Bone marrow smear; 250 by 250 pixels: 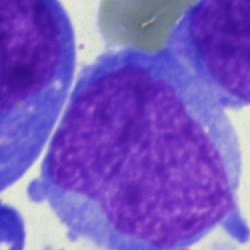Cell type = blast.